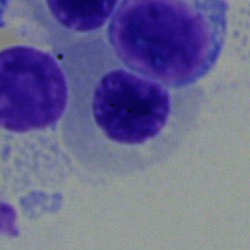Q: What is shown here?
A: It is a normoblast.